Bone marrow smear.
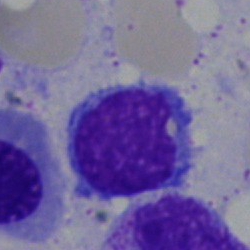

A lymphocyte.